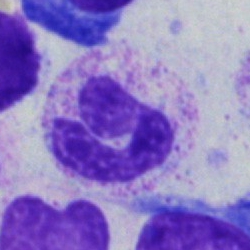

Impression → segmented neutrophil.